Bone marrow smear — 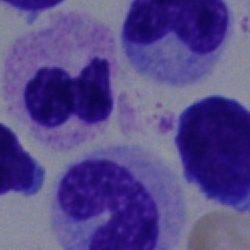Q: What is the morphological classification of this cell?
A: An unidentifiable cell.